Bone marrow smear:
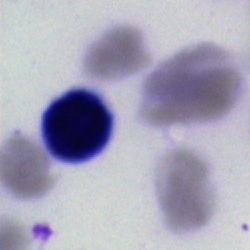Impression — artefact.